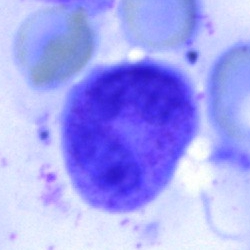Q: What type of cell is this?
A: A band neutrophil.